Bone marrow smear · image size 250×250 · May-Grünwald-Giemsa/Pappenheim stain:
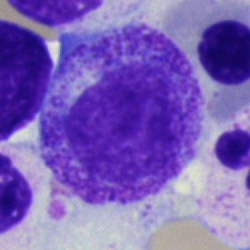Myelocyte.